Bone marrow aspirate smear · cropped around one cell:
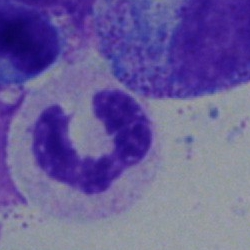
Morphology consistent with a neutrophil (band).